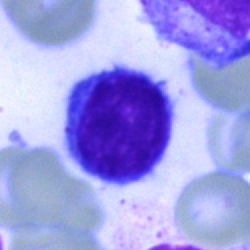 Cell — lymphocyte.